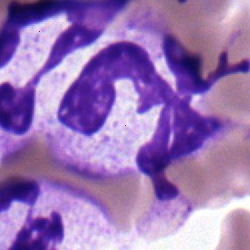
Cell type = segmented neutrophil.